Bone marrow smear · cropped around one cell
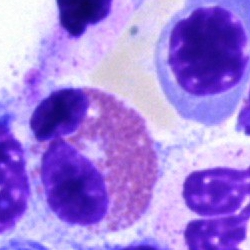
Morphology consistent with an eosinophil.